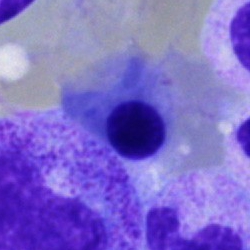The classification is normoblast.